250 by 250 pixels; bone marrow aspirate smear
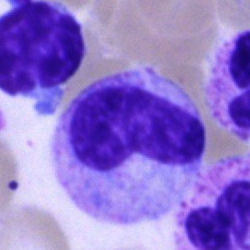 Q: What is shown here?
A: A metamyelocyte.